Bone marrow aspirate smear · May-Grünwald-Giemsa stain: 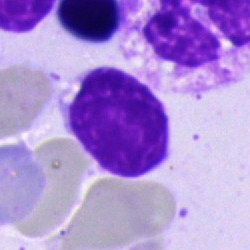 Specimen: bone marrow aspirate smear.
Morphological class: lymphocyte.